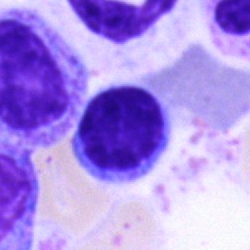A lymphocyte.